Bone marrow smear — 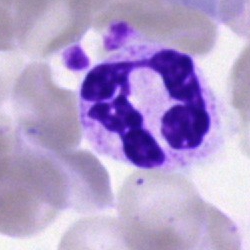 A polymorphonuclear neutrophil.